May-Grünwald-Giemsa stain · bone marrow smear · single-cell crop
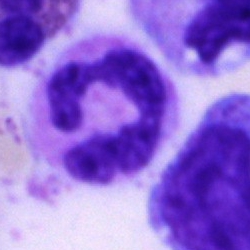
Polymorphonuclear neutrophil.